May-Grünwald-Giemsa/Pappenheim stain. Bone marrow smear — 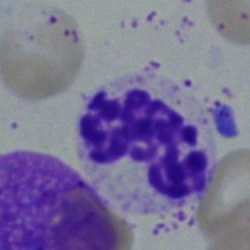The cell is neutrophil (segmented).